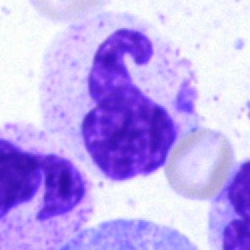

Specimen: bone marrow smear.
Cell type: neutrophil (segmented).